Bone marrow smear:
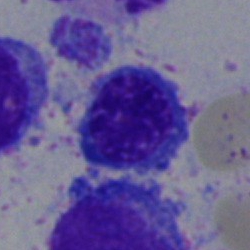Cell: erythroblast.